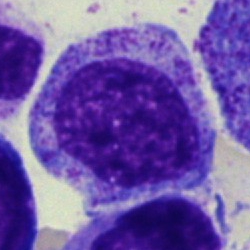 The cell shown is a myelocyte.